Bone marrow smear — 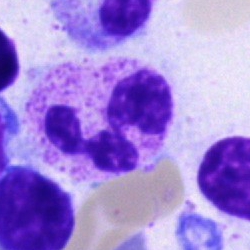

The cell type is neutrophil (segmented).